Bone marrow smear; cell of interest centered in the field:
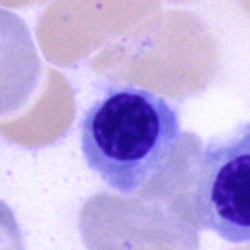
Showing a normoblast.